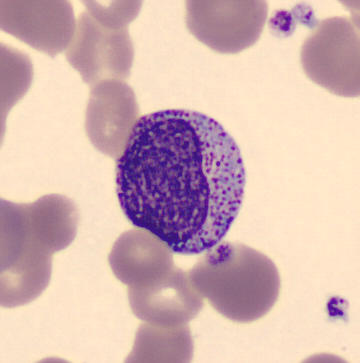The classification is myelocyte.